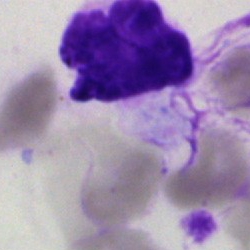Morphological class — artefact.